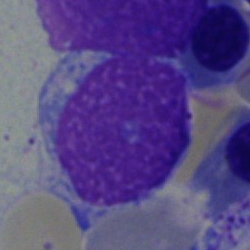
Morphology consistent with a blast.